Peripheral blood film:
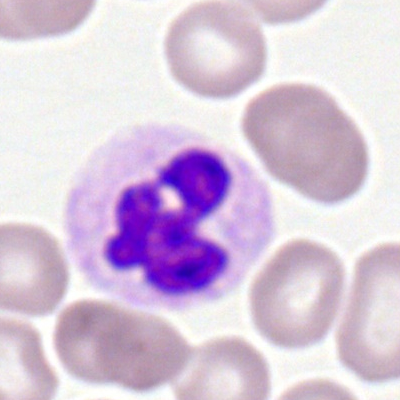 Impression → polymorphonuclear neutrophil.